Image size 250×250 · Pappenheim-stained · bone marrow aspirate smear
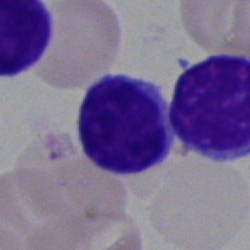 Q: What type of cell is this?
A: This is a lymphocyte.